Bone marrow smear:
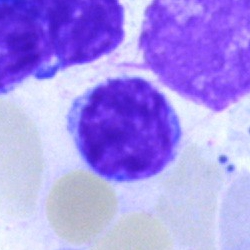
Q: What cell is this?
A: Lymphocyte.